Bone marrow aspirate smear. 250×250 px.
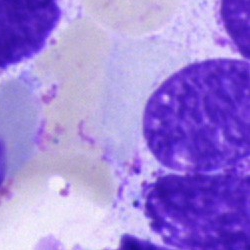 Morphology — artifact.